400×400 px · peripheral blood smear · cropped around one cell — 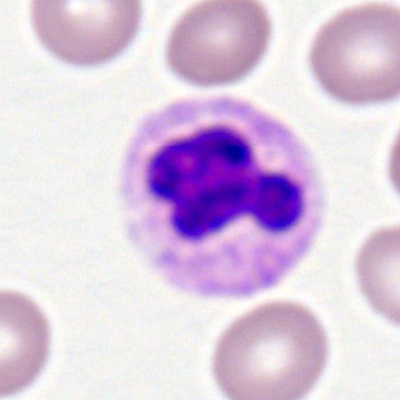Showing a neutrophil (segmented).